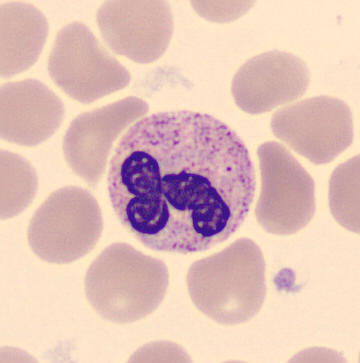 Peripheral blood smear showing a band-form neutrophil.